Bone marrow smear
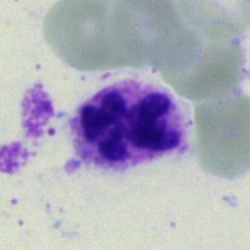 Q: What type of cell is this?
A: This is a segmented neutrophil.